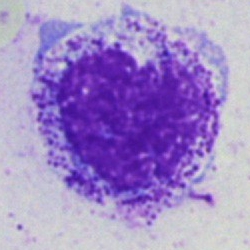Artifact.